Bone marrow aspirate smear: 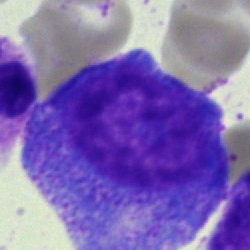 Promyelocyte.